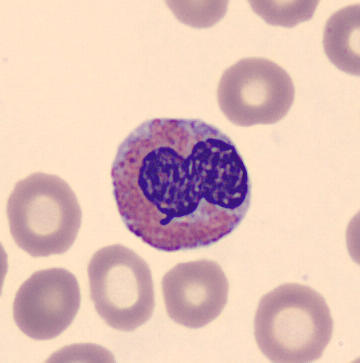

Morphology → eosinophil.
Acquisition: Peripheral blood film.